Bone marrow aspirate smear:
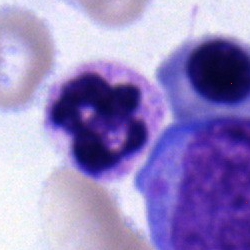
Neutrophil (segmented).